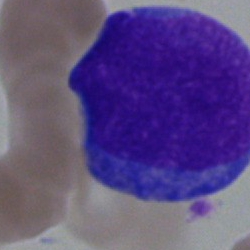

Specimen: bone marrow aspirate smear.
Morphological class: blast.